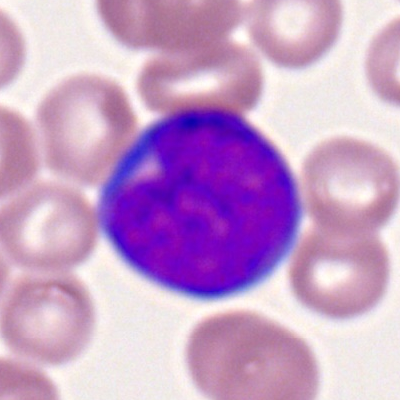
This is a myeloblast.